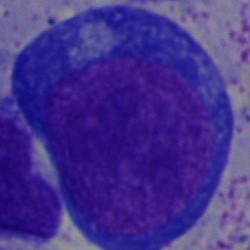

Single-cell crop from a bone marrow smear: promyelocyte.